40× oil immersion; bone marrow aspirate smear; field centered on one cell
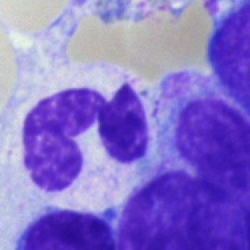 Cell at the center identified as a neutrophil (segmented).